Bone marrow smear; May-Grünwald-Giemsa/Pappenheim stain — 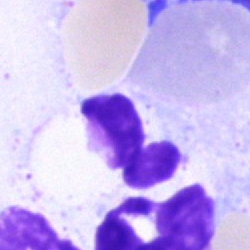
A segmented neutrophil.